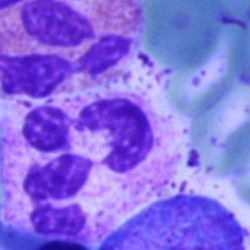Showing a neutrophil (segmented).